Bone marrow aspirate smear: 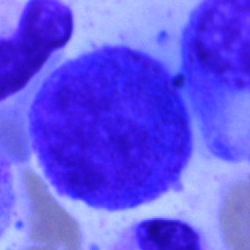

{"cell_type": "promyelocyte", "lineage": "myeloid"}